Peripheral blood film; cell of interest centered in the field
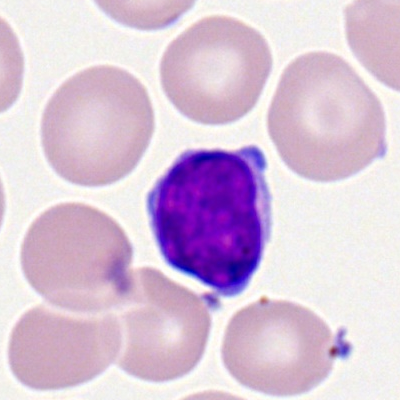

Morphology — typical lymphocyte.